Bone marrow smear
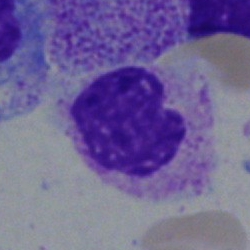

Polymorphonuclear neutrophil.